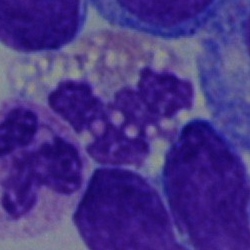

Specimen: bone marrow smear.
Classification: eosinophil.